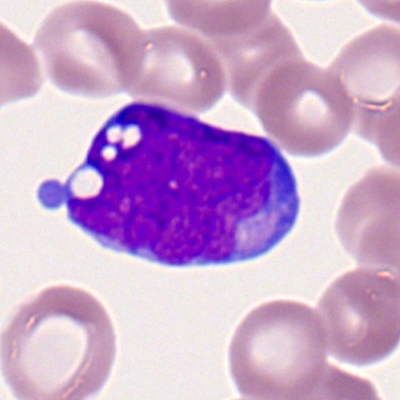 {"cell_type": "myeloblast"}